Cropped around one cell; bone marrow aspirate smear; May-Grünwald-Giemsa/Pappenheim stain: 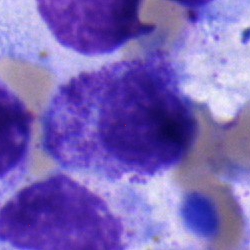 Cell at the center identified as a myelocyte.